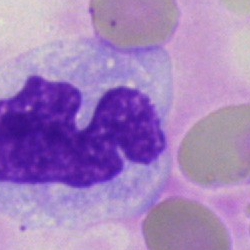Q: What is shown here?
A: This is an artifact.